Bone marrow smear.
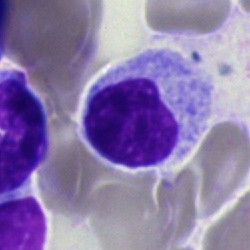
The cell shown is a lymphocyte.